May-Grünwald-Giemsa/Pappenheim stain. Bone marrow aspirate smear.
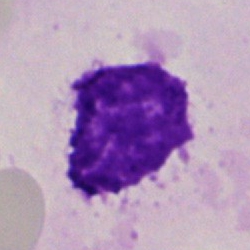

The cell shown is an artefact.